Bone marrow smear:
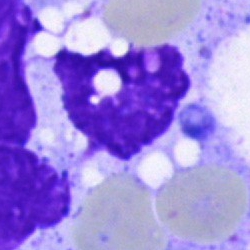

Cell — artifact.